Bone marrow aspirate smear · 40× objective, oil immersion: 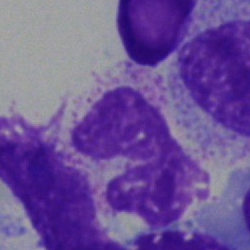 Q: Which cell type is shown here?
A: This is a neutrophil (segmented).